Bone marrow smear.
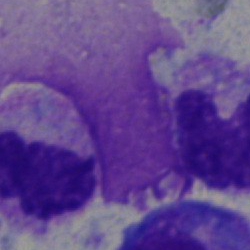

Cell at the center identified as an artefact.